Field centered on one cell; peripheral blood film; 360×363 px.
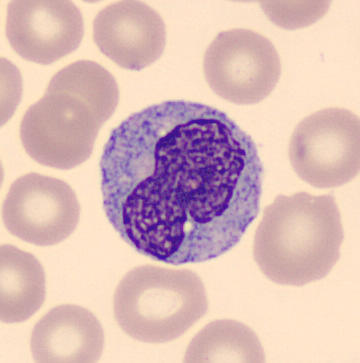 Q: What is the morphological classification of this cell?
A: It is a monocyte.